Bone marrow smear · Pappenheim-stained — 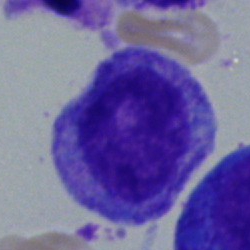Cell type — myelocyte.